100× oil immersion, 14.14 px/µm; peripheral blood smear; cropped around one cell: 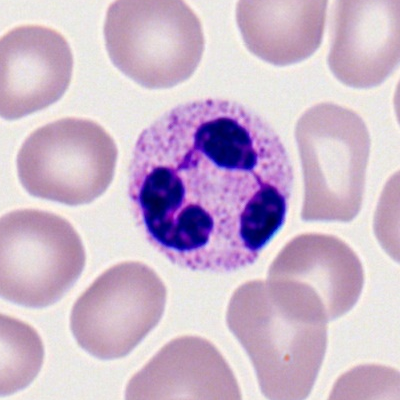

The cell is polymorphonuclear neutrophil.